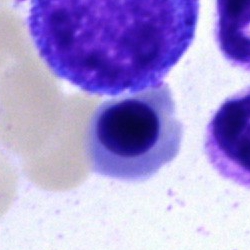

Morphology → erythroblast.